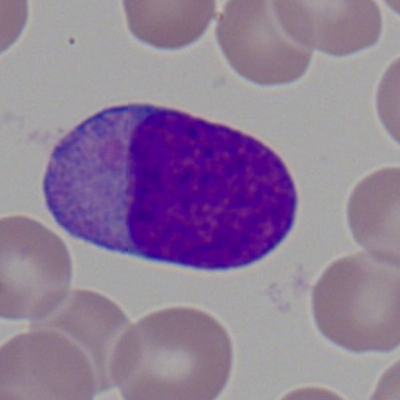

Specimen: peripheral blood smear.
Classification: myeloblast.